Peripheral blood smear — 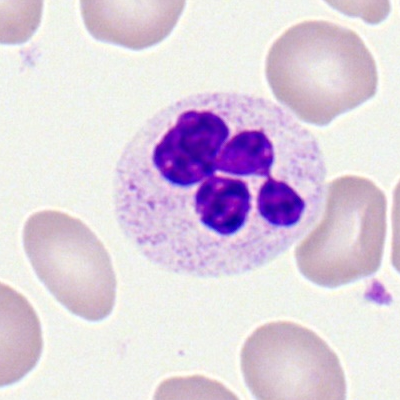Classification = polymorphonuclear neutrophil.